100× oil immersion. Peripheral blood smear:
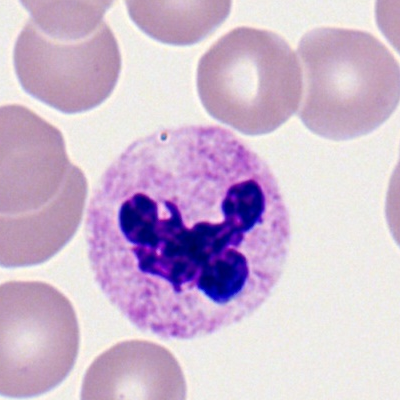

Specimen: peripheral blood smear.
Morphological class: neutrophil (segmented).